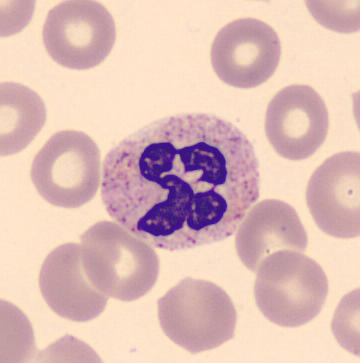

{"cell_type": "polymorphonuclear neutrophil"} Peripheral blood film.